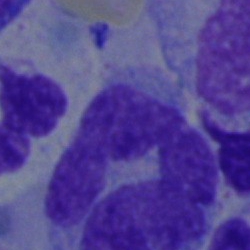Cell — artifact.